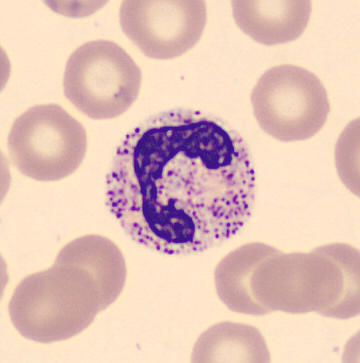 {"cell_type": "segmented neutrophil"}
Preparation: 360 by 363 pixels · peripheral blood smear.